Bone marrow aspirate smear — 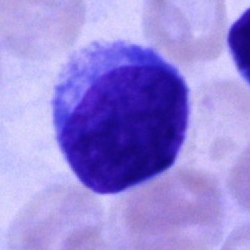 Blast.